250 by 250 pixels; bone marrow smear; cell of interest centered in the field:
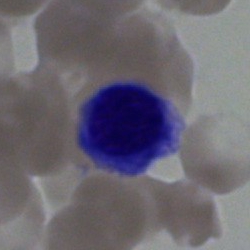 Morphology → lymphocyte.